Bone marrow smear
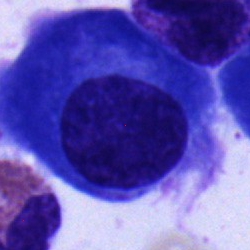

{"cell_type": "plasmacyte", "lineage": "lymphoid"}